Image size 250×250. Pappenheim-stained. Bone marrow smear:
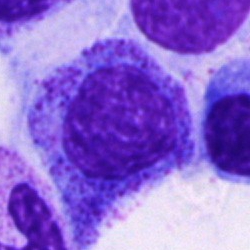
Progranulocyte.